Bone marrow aspirate smear: 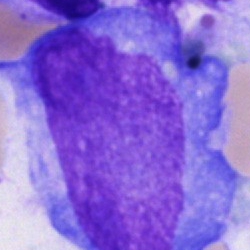
Cell — blast.